Bone marrow aspirate smear: 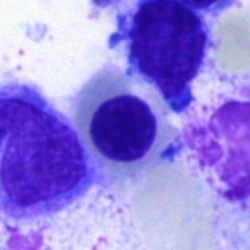

Specimen: bone marrow smear.
Classification: basophil.
Lineage: myeloid.